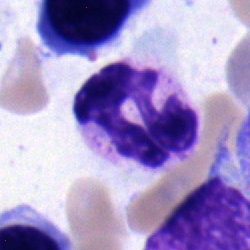 A neutrophil (segmented) on a bone marrow smear.